Bone marrow smear — 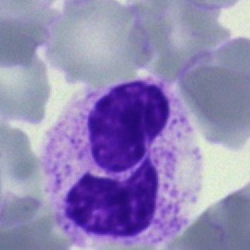Morphology consistent with a polymorphonuclear neutrophil.